Bone marrow smear. May-Grünwald-Giemsa stain: 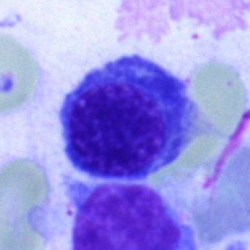
A nucleated red cell.